Bone marrow smear:
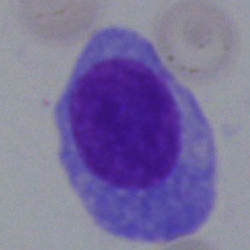
Cell = plasma cell.